Field centered on one cell. Bone marrow aspirate smear
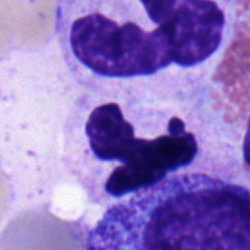Impression — segmented neutrophil.